Bone marrow smear:
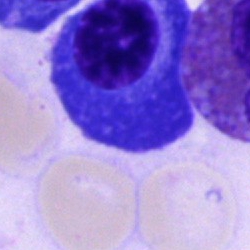 {"cell_type": "plasma cell"}